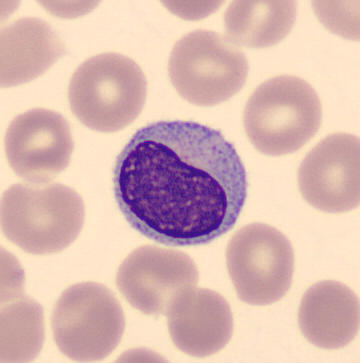 Specimen: peripheral blood film.
Morphological class: lymphocyte.